Bone marrow aspirate smear: 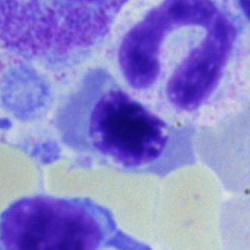Normoblast.